Bone marrow smear
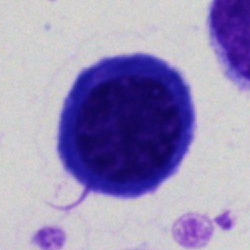
An erythroblast.